Pappenheim-stained. Bone marrow aspirate smear. Brightfield, 40× oil-immersion objective: 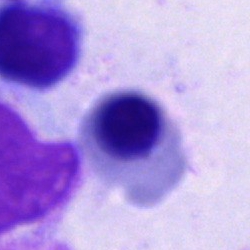 Morphological class — nucleated red cell.